Field centered on one cell · bone marrow smear · 250×250 px.
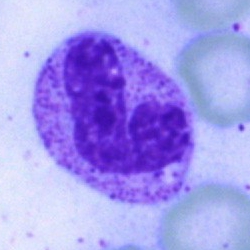
Morphology consistent with a neutrophil (band).